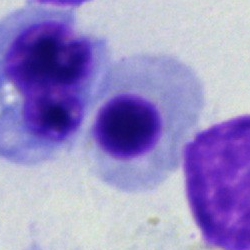{"cell_type": "erythroblast", "lineage": "erythroid"}